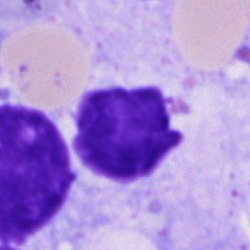 Morphology → artifact.